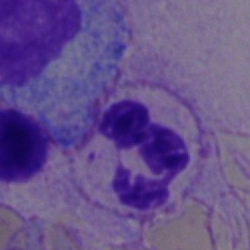

A neutrophil (segmented).